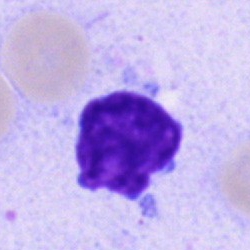 Impression — lymphocyte.